250×250 px · bone marrow aspirate smear
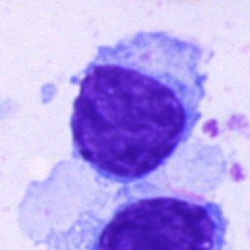Showing a lymphocyte.